Bone marrow smear · MGG-stained · 40× oil immersion.
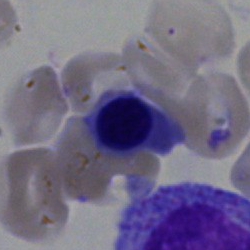 A nucleated red blood cell.